Bone marrow aspirate smear:
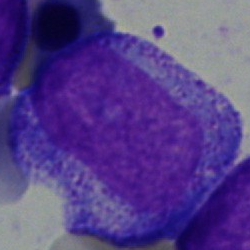
This is a progranulocyte.